Peripheral blood film; M8 digital microscope (Precipoint), 100× oil immersion — 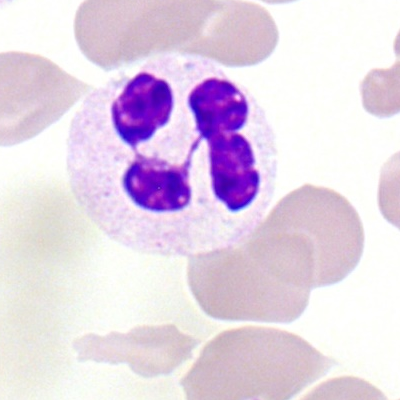 Q: What is the morphological classification of this cell?
A: Polymorphonuclear neutrophil.